Bone marrow smear: 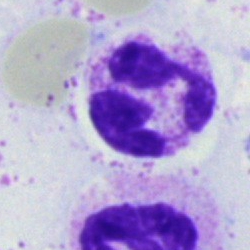

A neutrophil (segmented).